Bone marrow smear · brightfield microscopy, 40× oil immersion: 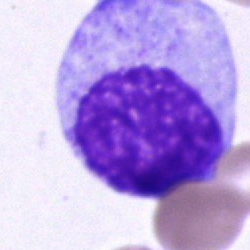Specimen: bone marrow aspirate smear.
Cell: progranulocyte.